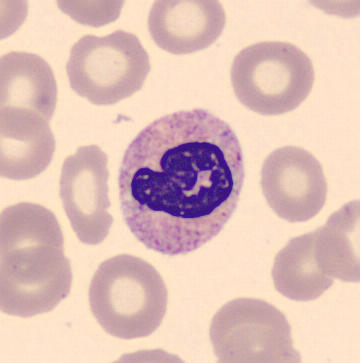 Morphology consistent with a neutrophil (band).
Peripheral blood smear.